Cropped around one cell. Peripheral blood film. Romanowsky-stained:
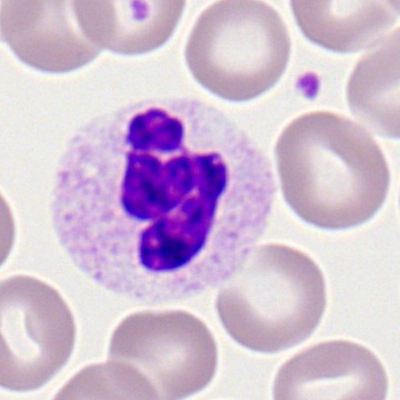

Cell = polymorphonuclear neutrophil.